Bone marrow aspirate smear: 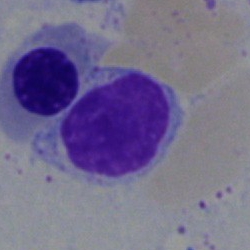

Specimen: bone marrow aspirate smear.
Cell type: lymphocyte.
Lineage: lymphoid.